Cell of interest centered in the field. Brightfield microscopy, 40× oil immersion. Bone marrow aspirate smear — 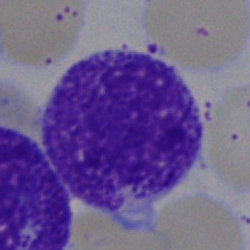 Q: What is the morphological classification of this cell?
A: It is a myelocyte.